250×250 · bone marrow smear:
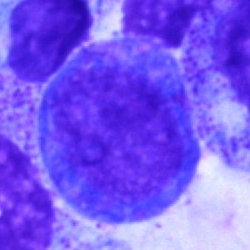

The cell shown is a progranulocyte.